Bone marrow aspirate smear.
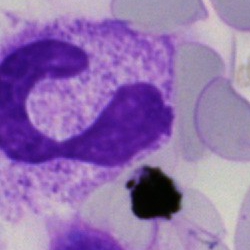 Cell at the center identified as a polymorphonuclear neutrophil.